Bone marrow aspirate smear; brightfield, 40× oil-immersion objective — 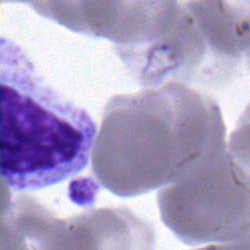

Specimen: bone marrow smear.
Classification: metamyelocyte.